Bone marrow smear
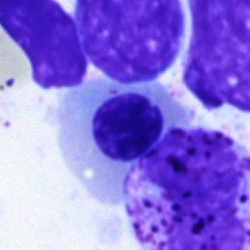
Specimen: bone marrow aspirate smear.
Classification: nucleated red cell.
Lineage: erythroid.